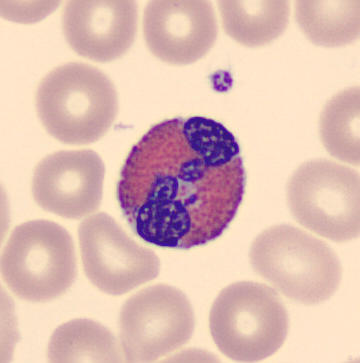 Specimen: peripheral blood film.
Cell type: eosinophilic granulocyte.
Lineage: myeloid.